Bone marrow aspirate smear; cell of interest centered in the field: 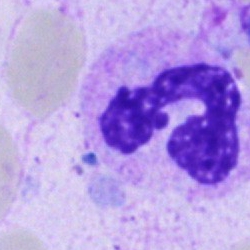Cell type = polymorphonuclear neutrophil.